Cell of interest centered in the field. MGG-stained. Bone marrow smear
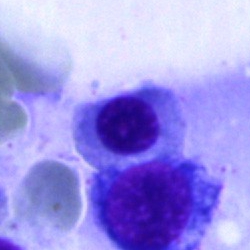
Morphology → normoblast.